Bone marrow smear:
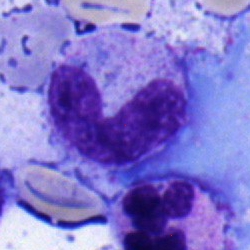Morphology consistent with a neutrophil (band).